Bone marrow smear.
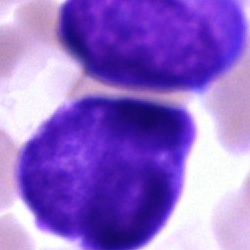

Impression → blast.